250×250 px · bone marrow smear · single-cell crop.
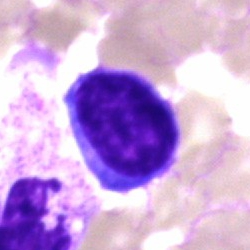
The morphological class is lymphocyte.